Bone marrow aspirate smear · May-Grünwald-Giemsa stain · 250×250 px:
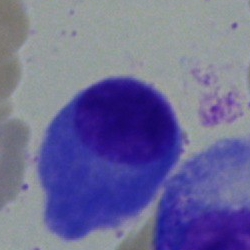Morphology consistent with a plasmacyte.